Bone marrow aspirate smear — 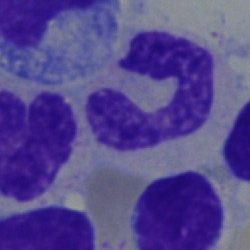The morphological class is band-form neutrophil.